Bone marrow smear
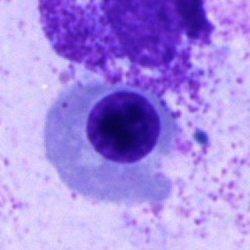

Morphology — normoblast.